Bone marrow smear: 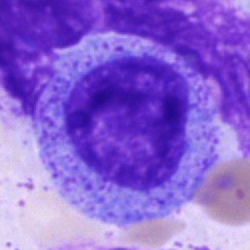 Specimen: bone marrow smear.
Classification: promyelocyte.
Lineage: myeloid.